Peripheral blood film — 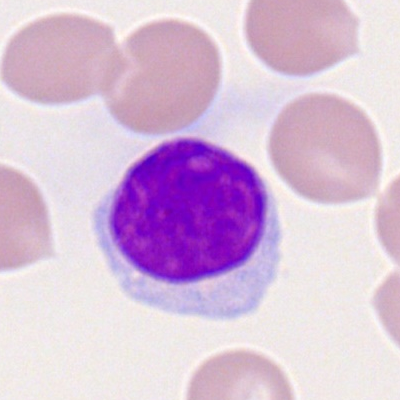
The cell shown is a typical lymphocyte.